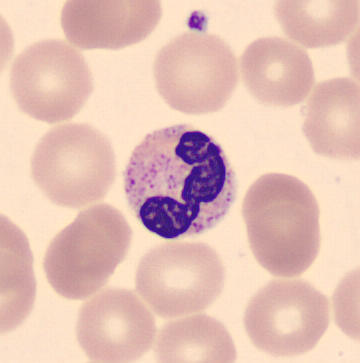

Image: Peripheral blood smear · cropped around one cell · automated cell imaging (CellaVision DM96). Q: Identify the cell.
A: A polymorphonuclear neutrophil.